Bone marrow smear:
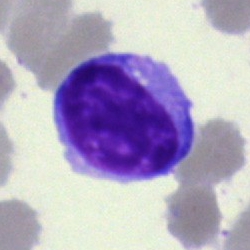
Morphological class: lymphocyte.